MGG-stained; bone marrow aspirate smear
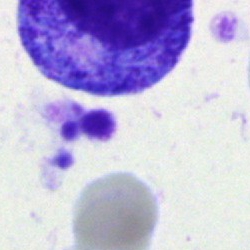Morphological class = unidentifiable cell.